Bone marrow aspirate smear.
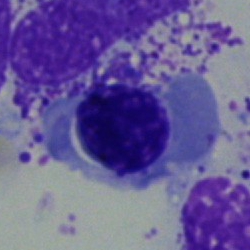This is a nucleated red blood cell.